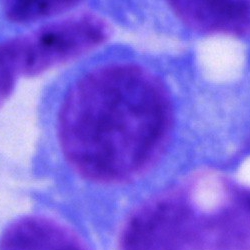

Bone marrow smear showing a plasmacyte.